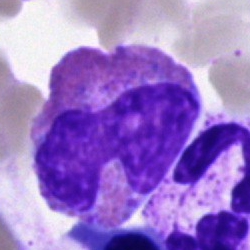
Cell type: eosinophilic granulocyte.